Bone marrow aspirate smear: 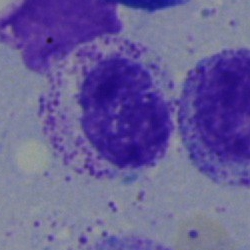 Impression → myelocyte.